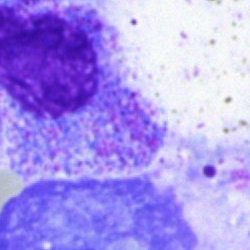 Q: What is shown here?
A: It is an artifact.